Bone marrow smear
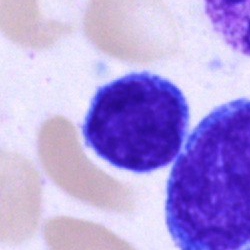Specimen: bone marrow smear.
Classification: lymphocyte.
Lineage: lymphoid.